Bone marrow smear
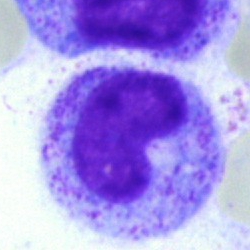Showing a metamyelocyte.